Bone marrow smear.
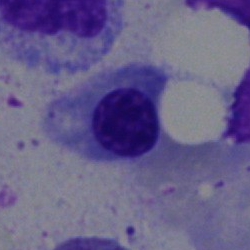
Morphology — nucleated red blood cell.